Bone marrow aspirate smear — 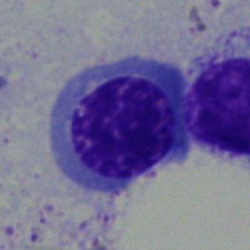

Specimen: bone marrow aspirate smear.
Classification: normoblast.